Bone marrow aspirate smear. Pappenheim-stained
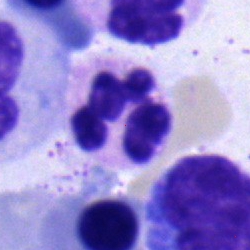 Q: Which cell type is shown here?
A: Neutrophil (segmented).